Bone marrow aspirate smear; 250×250; Pappenheim-stained:
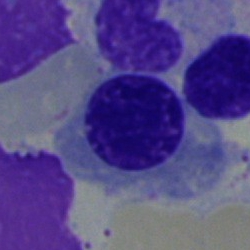The cell shown is an erythroblast.